Peripheral blood film.
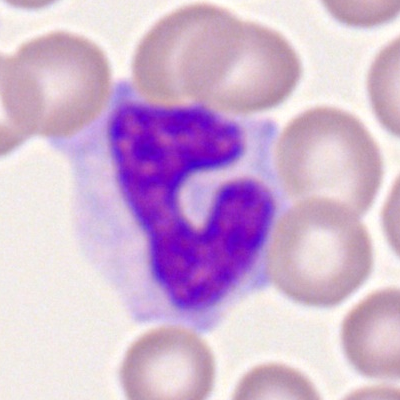{"cell_type": "monocyte"}